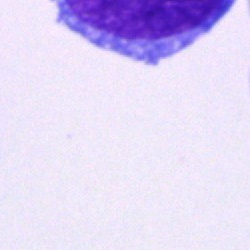
Classification: blast.